Bone marrow aspirate smear
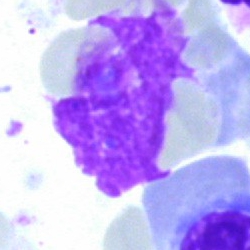

Showing an artifact.